Peripheral blood smear; single-cell crop: 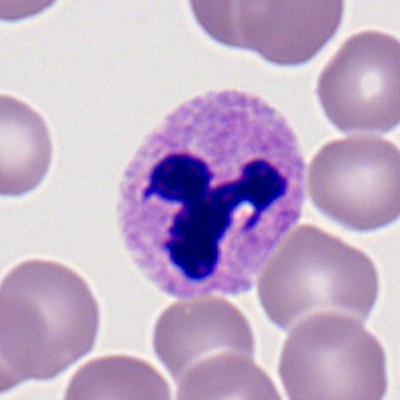 Q: What is the morphological classification of this cell?
A: A polymorphonuclear neutrophil.